Bone marrow smear; 250 by 250 pixels: 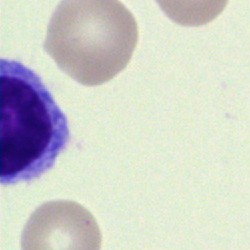
Unidentifiable cell.